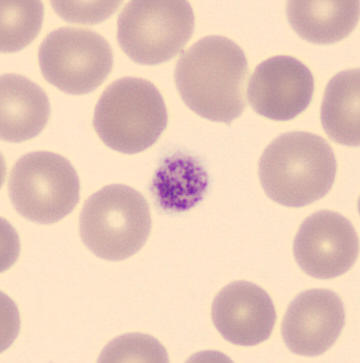Showing a platelet.
Acquisition: Peripheral blood smear.